Cropped around one cell; peripheral blood smear.
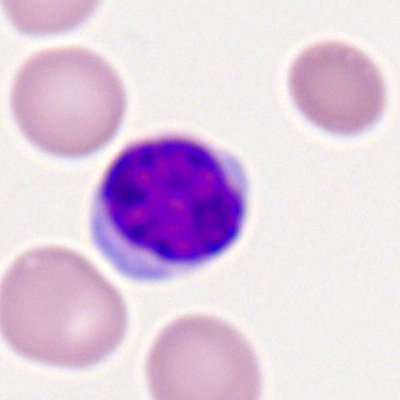

This is a lymphocyte.